Bone marrow smear: 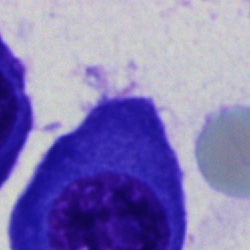 Morphology consistent with a plasma cell.